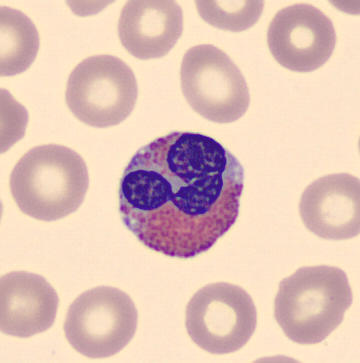 Q: What is shown here?
A: This is an eosinophilic granulocyte.
Image: Cropped around one cell; peripheral blood smear.